Bone marrow aspirate smear — 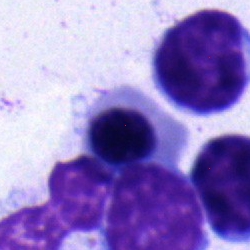
Normoblast.